Single-cell crop. Bone marrow aspirate smear
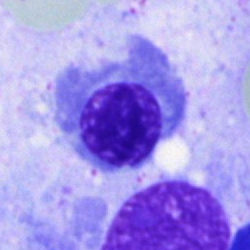 Specimen: bone marrow smear.
Cell type: normoblast.
Lineage: erythroid.